Bone marrow aspirate smear · 40× objective, oil immersion
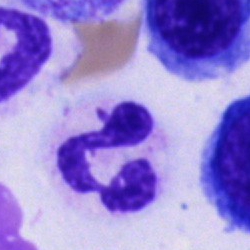
Q: What is shown here?
A: A polymorphonuclear neutrophil.